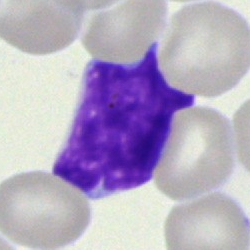Showing a blast.